Bone marrow aspirate smear; 40× objective, oil immersion: 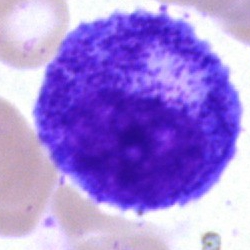

A progranulocyte.